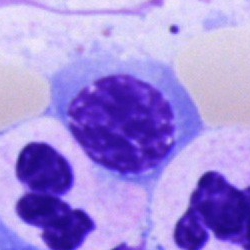Classification: nucleated red cell.